Cell of interest centered in the field. Bone marrow aspirate smear: 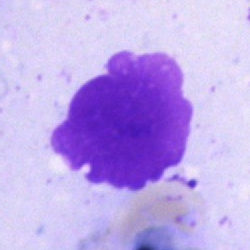

Morphology consistent with an artifact.